Bone marrow smear: 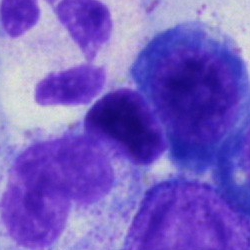
Specimen: bone marrow smear.
Classification: erythroblast.
Lineage: erythroid.